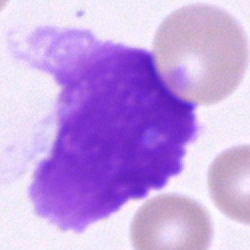Impression → artifact.